Bone marrow aspirate smear: 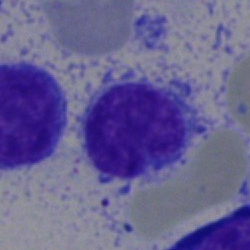
Morphology → lymphocyte.